40× objective, oil immersion · 250×250 px · bone marrow aspirate smear — 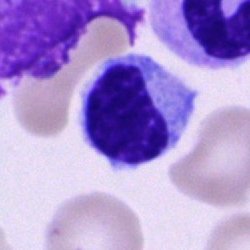Lymphocyte.